Pappenheim-stained · bone marrow aspirate smear — 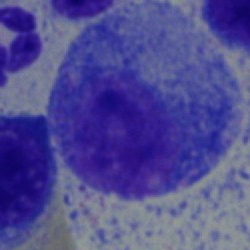

Morphological class: progranulocyte.